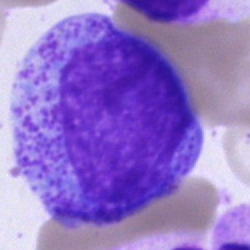
Morphology consistent with a progranulocyte.